Bone marrow smear — 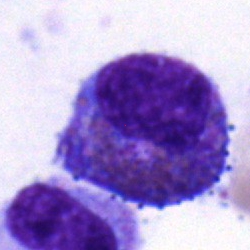
Q: Identify the cell.
A: Eosinophilic granulocyte.